Bone marrow aspirate smear · brightfield microscopy, 40× oil immersion.
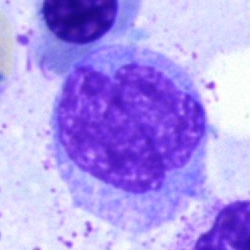Morphology consistent with a monocyte.